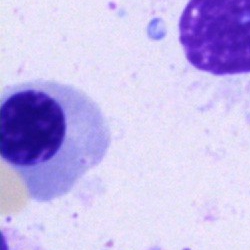Specimen: bone marrow smear.
Morphological class: erythroblast.